Bone marrow aspirate smear
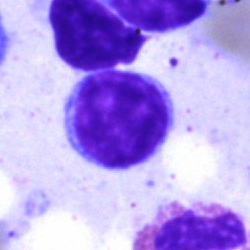A lymphocyte.